Bone marrow aspirate smear · 250×250.
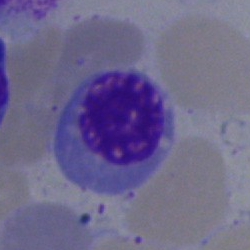
Specimen: bone marrow smear.
Cell: nucleated red blood cell.
Lineage: erythroid.